Bone marrow aspirate smear
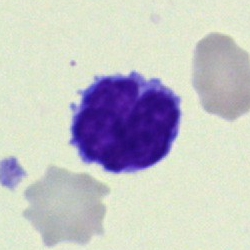
Q: What cell is this?
A: A lymphocyte.